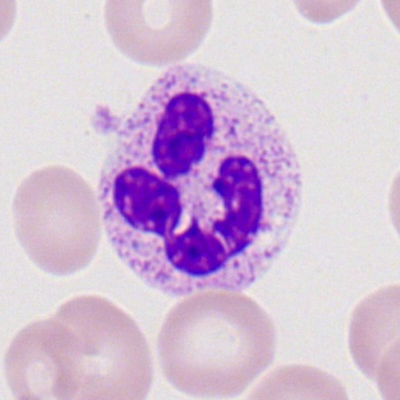

The cell is neutrophil (segmented).